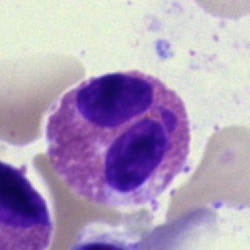 Cell type = eosinophil.